Bone marrow aspirate smear:
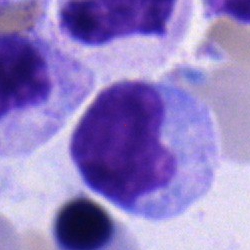
Specimen: bone marrow smear.
Morphological class: monocyte.
Lineage: myeloid.